250×250 px. Bone marrow smear: 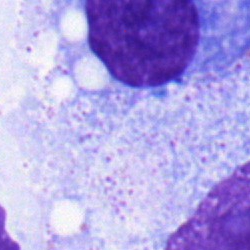

Q: Which cell type is shown here?
A: This is a plasmacyte.